May-Grünwald-Giemsa/Pappenheim stain · single-cell crop · bone marrow aspirate smear
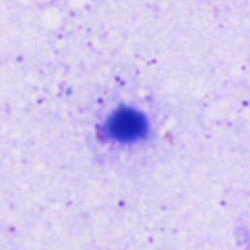
This is an artifact.